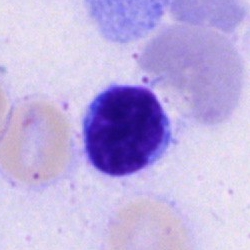 A lymphocyte on a bone marrow smear.